Bone marrow smear. Brightfield microscopy, 40× oil immersion: 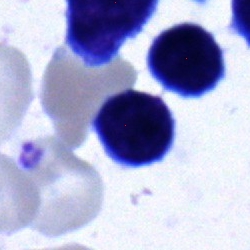
Specimen: bone marrow smear.
Morphological class: lymphocyte.
Lineage: lymphoid.